Bone marrow aspirate smear — 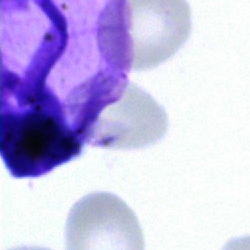
Cell type: artifact.